Cropped around one cell; bone marrow smear: 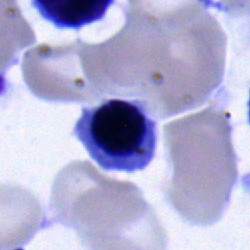

Q: What type of cell is this?
A: Normoblast.